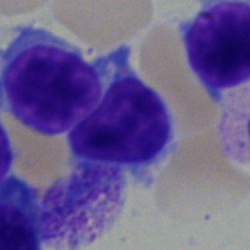 Specimen: bone marrow smear.
Cell type: lymphocyte.
Lineage: lymphoid.